Bone marrow smear — 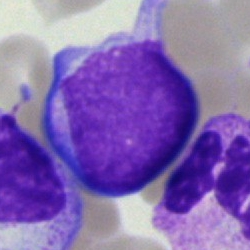
Q: What is shown here?
A: This is a blast.